Bone marrow smear:
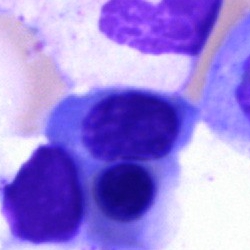Nucleated red blood cell.